MGG-stained. Bone marrow smear. Single-cell crop.
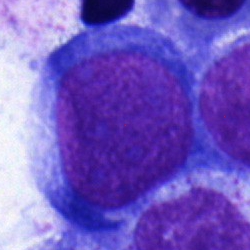

Specimen: bone marrow smear.
Cell type: proerythroblast.
Lineage: erythroid.